Bone marrow aspirate smear — 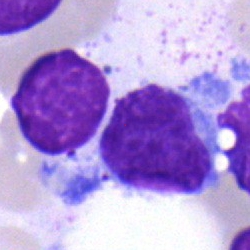
Q: What is the morphological classification of this cell?
A: Lymphocyte.